Bone marrow smear.
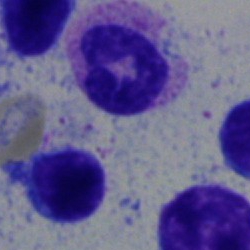 Cell = neutrophil (segmented).